Bone marrow smear; 250×250 — 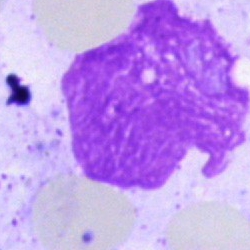

An artefact.